Bone marrow smear — 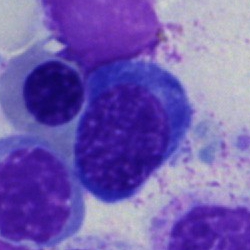 Showing a nucleated red blood cell.